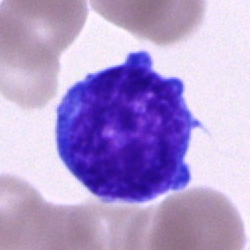The cell shown is a blast.